Field centered on one cell. Brightfield, 40× oil-immersion objective. Bone marrow smear.
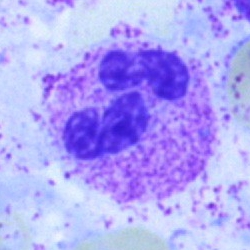

Cell type: neutrophil (segmented).